Peripheral blood film:
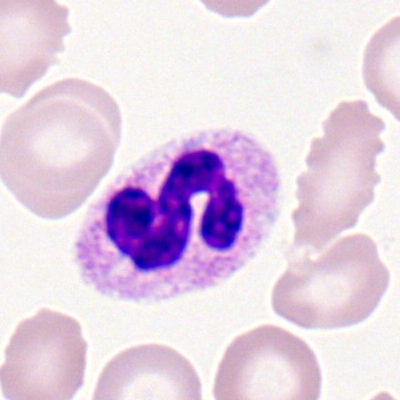
Cell type = polymorphonuclear neutrophil.